Peripheral blood smear — 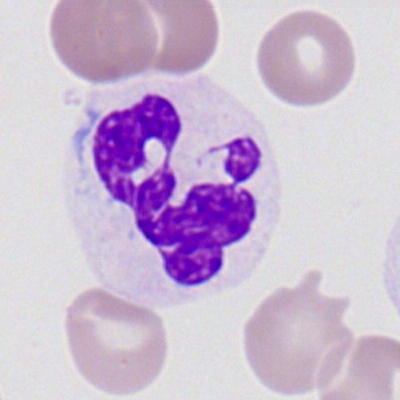 Morphology — neutrophil (segmented).